Single-cell crop · peripheral blood smear · 100× oil immersion, 14.14 px/µm:
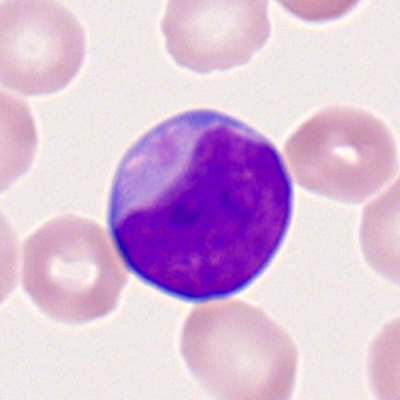Myeloid blast.